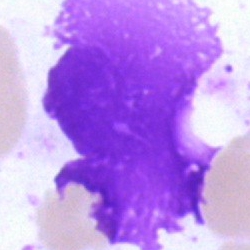

The cell shown is an artefact.